Peripheral blood smear.
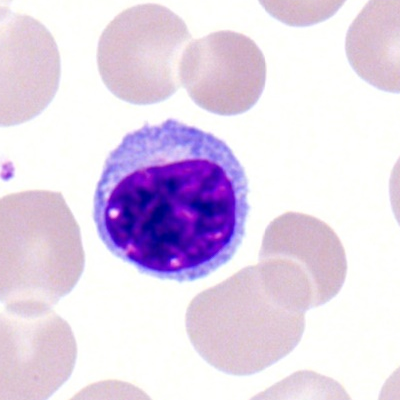The cell is lymphocyte.